250 by 250 pixels · Pappenheim-stained · bone marrow smear
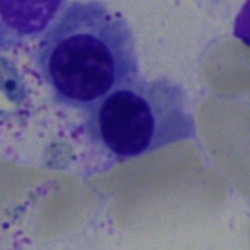

Cell = nucleated red cell.